Bone marrow smear; May-Grünwald-Giemsa/Pappenheim stain; 40× oil immersion — 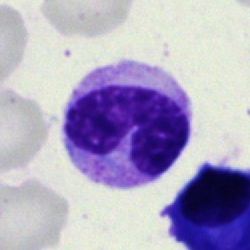Cell type = band neutrophil.